MGG-stained; 40× objective, oil immersion; bone marrow smear — 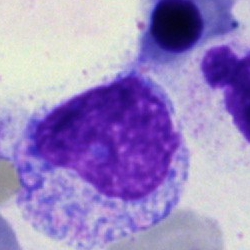The cell shown is a myelocyte.